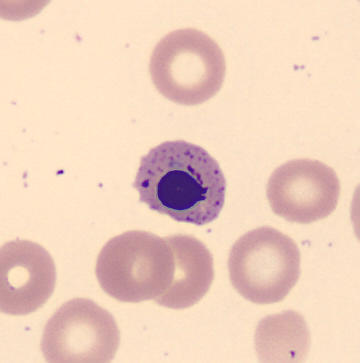 Preparation: May-Grünwald-Giemsa-stained · peripheral blood smear.
Identified as an erythroblast.